Bone marrow aspirate smear · Pappenheim-stained — 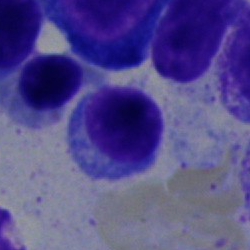

Classification: lymphocyte.